Bone marrow smear
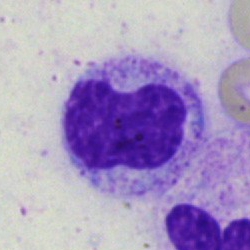

The cell shown is a metamyelocyte.